Bone marrow smear · MGG-stained.
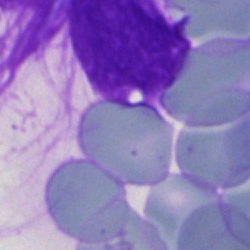Q: What is shown here?
A: This is an artefact.